Bone marrow smear. Brightfield, 40× oil-immersion objective
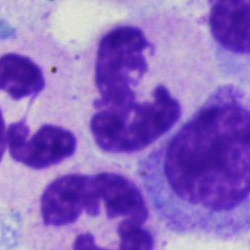

The cell shown is a neutrophil (segmented).